Bone marrow smear. 250×250: 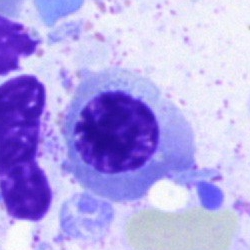
Q: What is shown here?
A: It is a nucleated red cell.